Bone marrow smear — 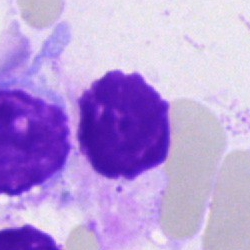Morphology → artifact.